Bone marrow smear · Pappenheim-stained:
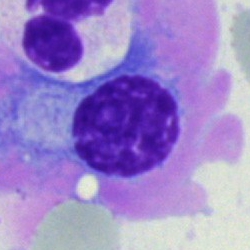
Morphology — plasmacyte.